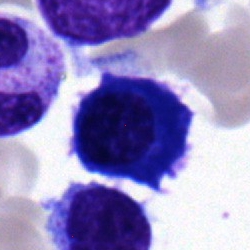

Q: What type of cell is this?
A: It is a plasmacyte.